Peripheral blood film; single-cell crop: 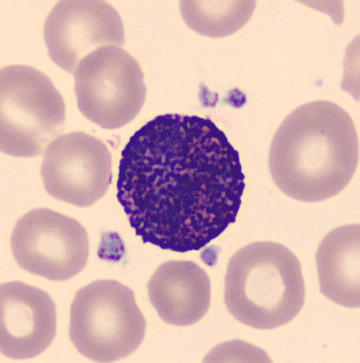Cell type — basophil.